Peripheral blood smear:
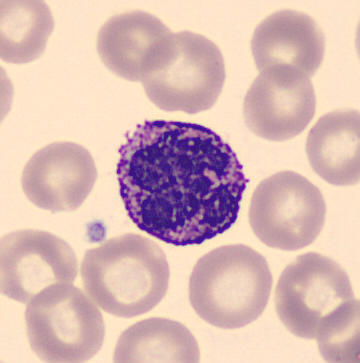 {"cell_type": "basophilic granulocyte"}